Bone marrow smear: 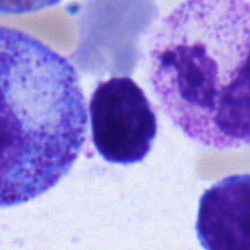
The classification is lymphocyte.